Bone marrow aspirate smear.
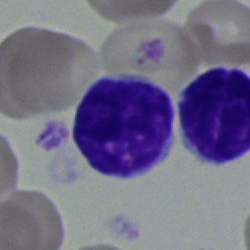Q: What cell is this?
A: A lymphocyte.